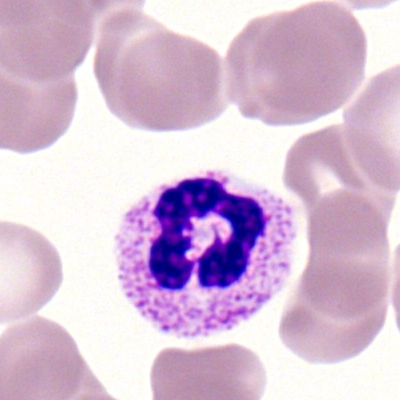
Specimen: peripheral blood smear.
Cell: neutrophil (segmented).
Lineage: myeloid.